Bone marrow smear.
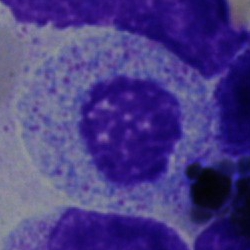

Cell type = myelocyte.